Bone marrow smear:
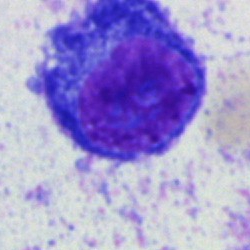 Showing a plasma cell.